Bone marrow smear · May-Grünwald-Giemsa stain:
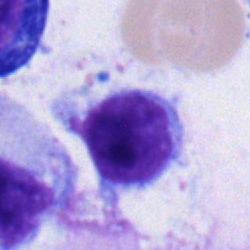

Q: What type of cell is this?
A: It is a lymphocyte.